360 by 363 pixels · CellaVision DM96 · peripheral blood smear:
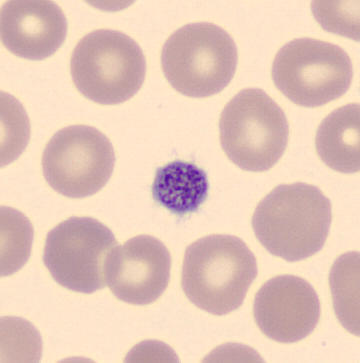Morphological class: platelet (thrombocyte).